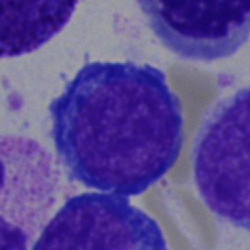Single-cell crop from a bone marrow smear: nucleated red blood cell.